Bone marrow smear; May-Grünwald-Giemsa/Pappenheim stain: 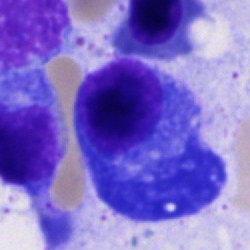Q: Which cell type is shown here?
A: Plasma cell.